Bone marrow smear; cropped around one cell: 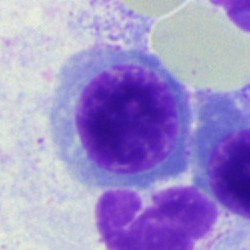
This is a nucleated red blood cell.